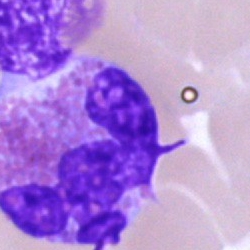

{"cell_type": "eosinophilic granulocyte"}